250 by 250 pixels; bone marrow aspirate smear: 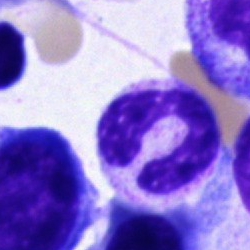 {"cell_type": "band neutrophil", "lineage": "myeloid"}